Bone marrow aspirate smear.
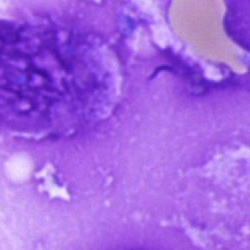

Q: What is shown here?
A: It is an artefact.